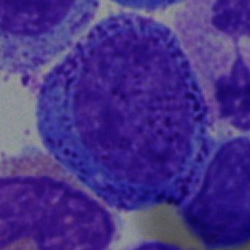Classification: progranulocyte.